Bone marrow aspirate smear
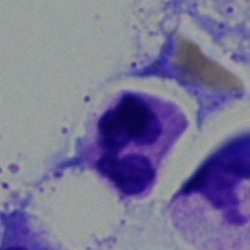 Morphological class: polymorphonuclear neutrophil.